Field centered on one cell. Bone marrow aspirate smear. May-Grünwald-Giemsa/Pappenheim stain:
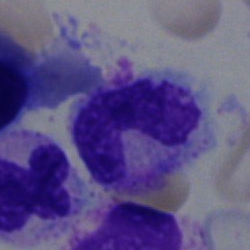 Q: What is the morphological classification of this cell?
A: This is a band-form neutrophil.